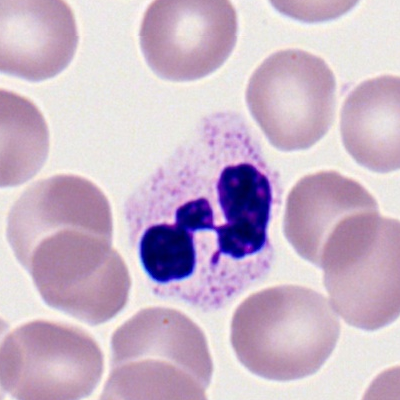Peripheral blood smear showing a polymorphonuclear neutrophil.